Bone marrow aspirate smear — 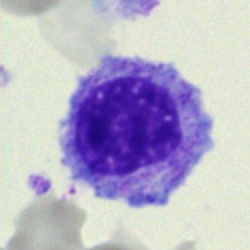
Classification — myelocyte.